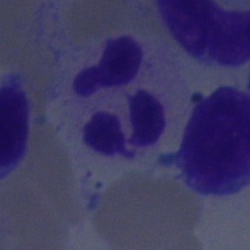 Specimen: bone marrow aspirate smear.
Cell: segmented neutrophil.
Lineage: myeloid.